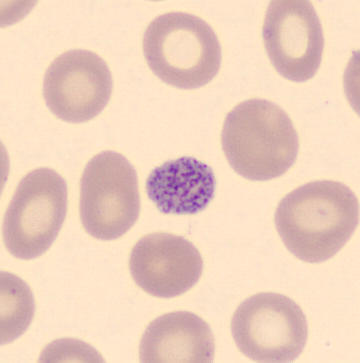 Image: Peripheral blood film. Morphology — platelet.